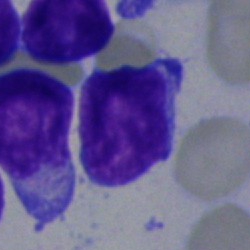 Morphology → blast cell.